40× oil immersion · bone marrow aspirate smear · cell of interest centered in the field:
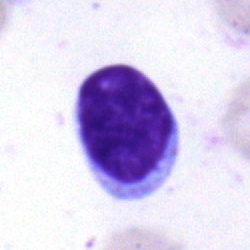
Cell = lymphocyte.